250 by 250 pixels; cell of interest centered in the field; bone marrow aspirate smear.
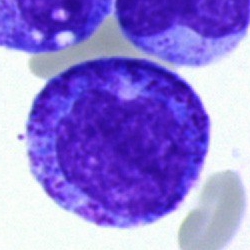
This is a progranulocyte.